Bone marrow smear: 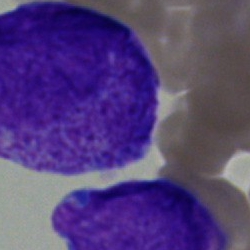

This is a blast.